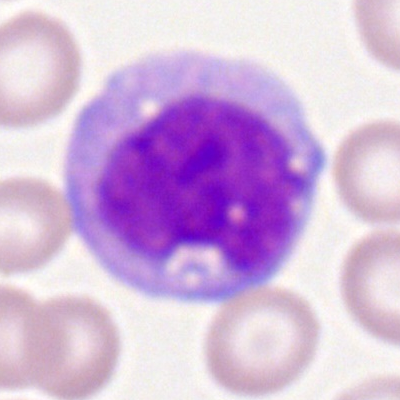

This is a monocyte.